Bone marrow smear
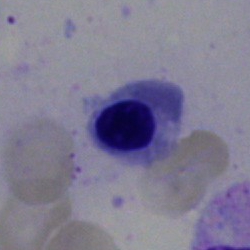
Specimen: bone marrow smear.
Classification: normoblast.
Lineage: erythroid.